Bone marrow aspirate smear:
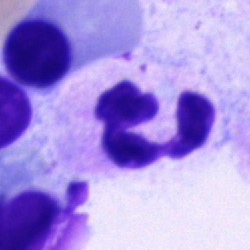
The cell is polymorphonuclear neutrophil.